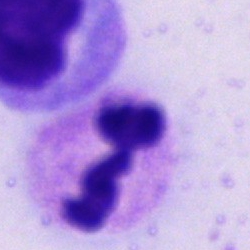
Bone marrow smear showing a segmented neutrophil.